Bone marrow smear:
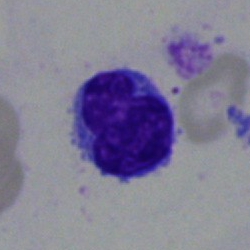Impression — lymphocyte.